Bone marrow aspirate smear: 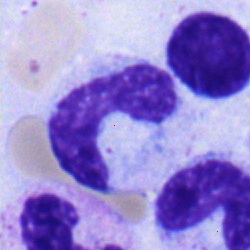
Classification = stab cell.